Cell of interest centered in the field · bone marrow aspirate smear · May-Grünwald-Giemsa stain: 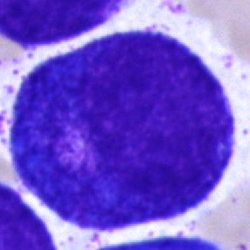

{"cell_type": "promyelocyte"}